Bone marrow smear. Brightfield microscopy, 40× oil immersion
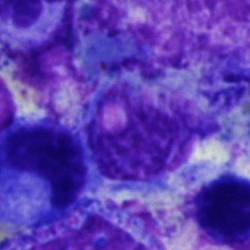 Cell at the center identified as an artefact.